Bone marrow aspirate smear
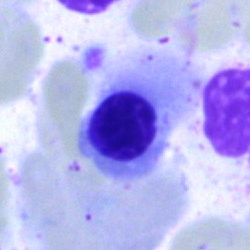

Specimen: bone marrow smear.
Cell type: erythroblast.